Cell of interest centered in the field; bone marrow aspirate smear: 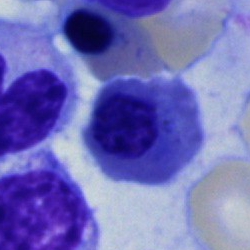Cell — nucleated red blood cell.